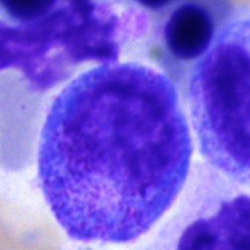Impression → promyelocyte.